Peripheral blood film.
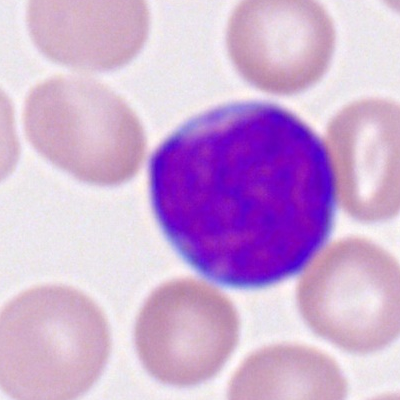
Morphology consistent with a myeloid blast.